Cropped around one cell · bone marrow smear · 250 by 250 pixels
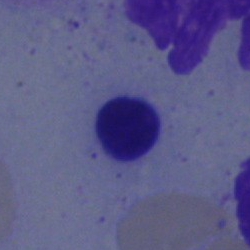 Specimen: bone marrow aspirate smear.
Classification: lymphocyte.